Peripheral blood smear. Romanowsky stain: 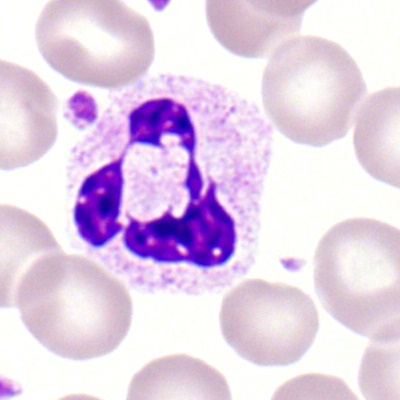

Cell at the center identified as a polymorphonuclear neutrophil.